Single-cell crop · May-Grünwald-Giemsa/Pappenheim stain · bone marrow aspirate smear: 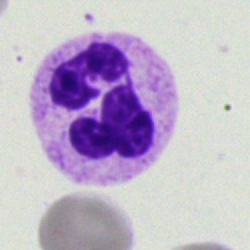
{"cell_type": "polymorphonuclear neutrophil", "lineage": "myeloid"}